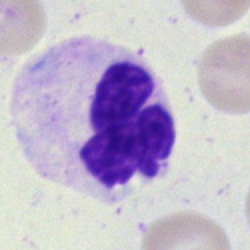 Classification — segmented neutrophil.